Bone marrow smear. May-Grünwald-Giemsa/Pappenheim stain
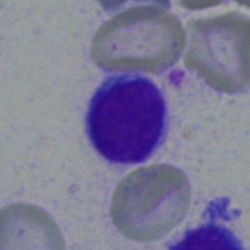 Classification — lymphocyte.